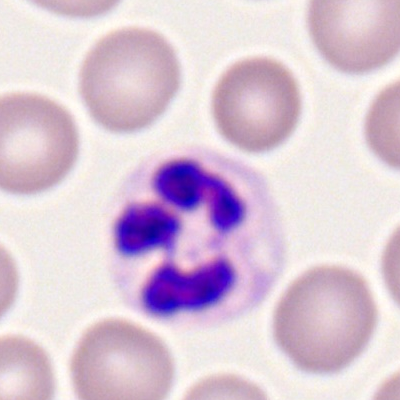{"cell_type": "neutrophil (segmented)", "lineage": "myeloid"}